Bone marrow smear; field centered on one cell — 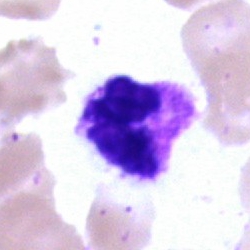Impression → segmented neutrophil.